Bone marrow aspirate smear; cropped around one cell; May-Grünwald-Giemsa stain — 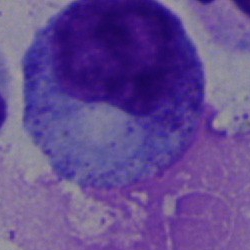 Morphological class — progranulocyte.